Peripheral blood smear:
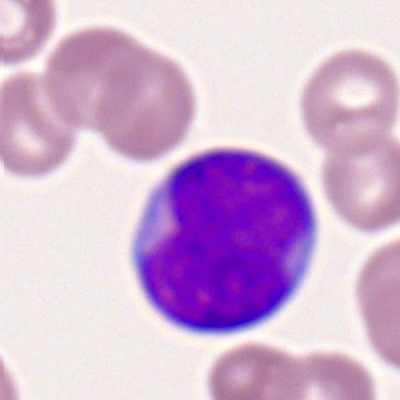

Morphological class = myeloid blast.